250×250 px; bone marrow aspirate smear.
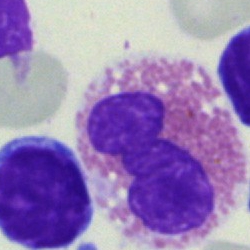
This is an eosinophilic granulocyte.